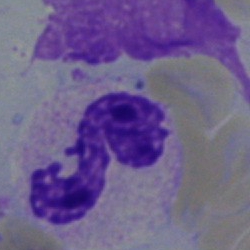
A polymorphonuclear neutrophil on a bone marrow smear.